250×250 px · bone marrow smear.
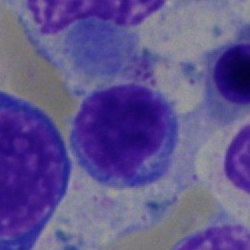Specimen: bone marrow aspirate smear.
Cell type: lymphocyte.
Lineage: lymphoid.